Bone marrow smear; May-Grünwald-Giemsa/Pappenheim stain
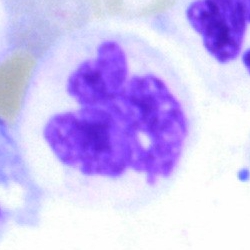

Morphological class: artifact.